Peripheral blood film; single-cell crop:
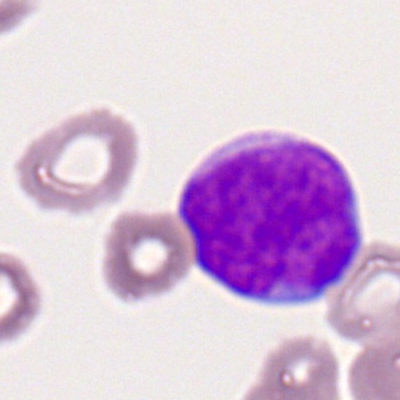
Q: Which cell type is shown here?
A: It is a myeloblast.